Peripheral blood film; cell of interest centered in the field.
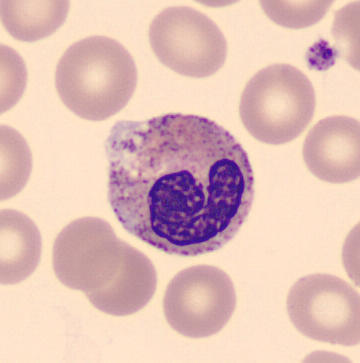

Q: Which cell type is shown here?
A: A band neutrophil.